Bone marrow aspirate smear · May-Grünwald-Giemsa stain — 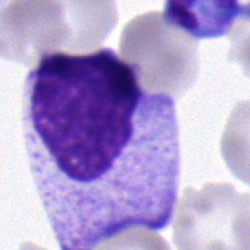 Morphological class = myelocyte.